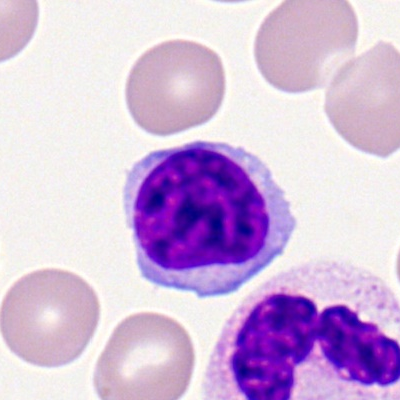
The morphological class is typical lymphocyte.